Bone marrow aspirate smear. Pappenheim-stained.
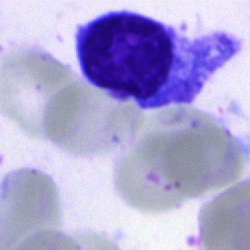 Specimen: bone marrow aspirate smear.
Morphological class: lymphocyte.
Lineage: lymphoid.